Brightfield microscopy, 40× oil immersion. Bone marrow aspirate smear: 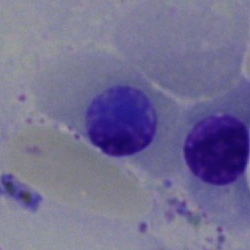 Q: What type of cell is this?
A: This is a nucleated red cell.